250 by 250 pixels. Bone marrow aspirate smear: 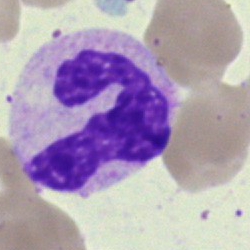 The cell shown is a polymorphonuclear neutrophil.